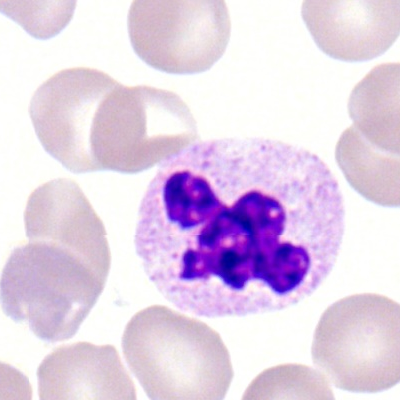Q: What cell is this?
A: It is a polymorphonuclear neutrophil.